Bone marrow aspirate smear; MGG-stained; brightfield microscopy, 40× oil immersion — 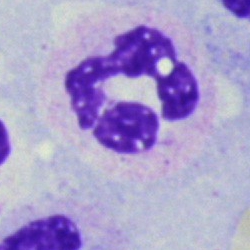
Impression → polymorphonuclear neutrophil.